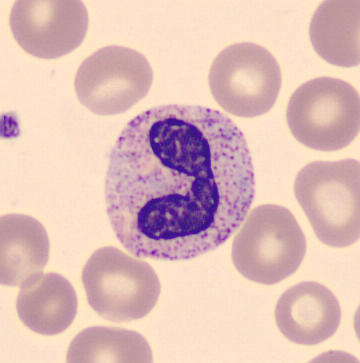 Acquisition: 360×363 px · peripheral blood film. Cell — neutrophil (band).